Bone marrow smear
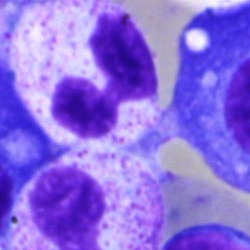

Impression — polymorphonuclear neutrophil.